Bone marrow aspirate smear.
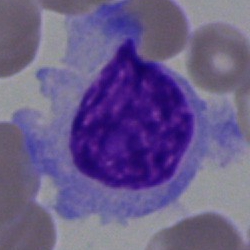 The cell shown is a lymphocyte.